Bone marrow smear: 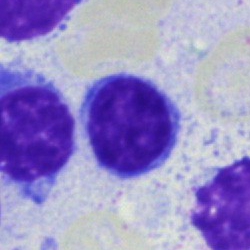
A lymphocyte.